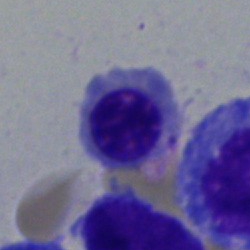

The classification is erythroblast.